Bone marrow smear; single-cell crop; 250 by 250 pixels.
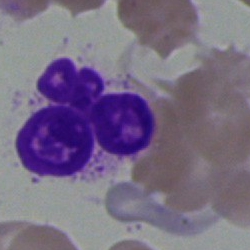Cell type: neutrophil (segmented).